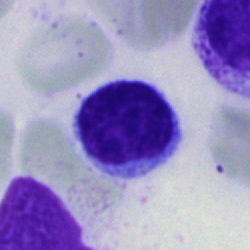
Q: Identify the cell.
A: This is a lymphocyte.